Peripheral blood smear:
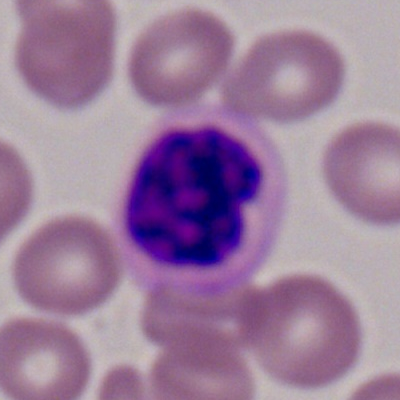
Showing a polymorphonuclear neutrophil.